Bone marrow smear
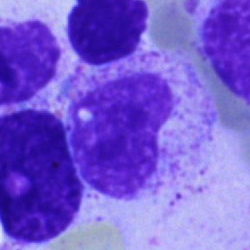 This is a metamyelocyte.